Bone marrow smear · image size 250×250
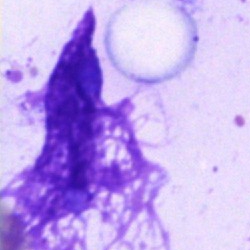
Q: What is shown here?
A: This is an artefact.